Field centered on one cell. Bone marrow aspirate smear. 250 by 250 pixels:
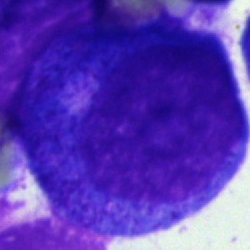
Promyelocyte.